Cropped around one cell; bone marrow smear — 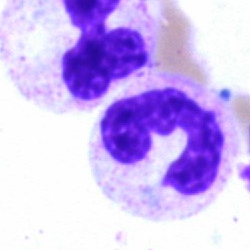
This is a neutrophil (segmented).